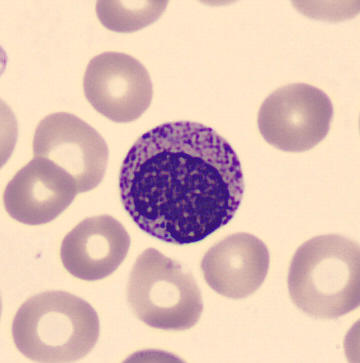

Q: Identify the cell.
A: It is a metamyelocyte.